Bone marrow smear. 40× objective, oil immersion: 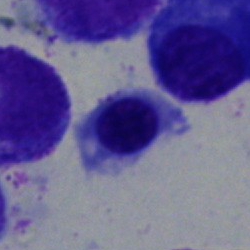

Specimen: bone marrow smear.
Cell type: nucleated red blood cell.
Lineage: erythroid.